Bone marrow smear
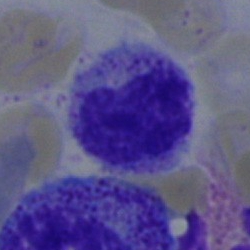

Classification — metamyelocyte.